May-Grünwald-Giemsa/Pappenheim stain. Bone marrow smear — 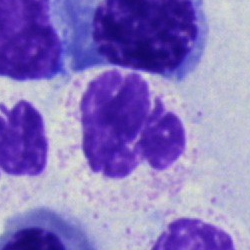

The cell type is neutrophil (segmented).